250×250 px; bone marrow smear; field centered on one cell:
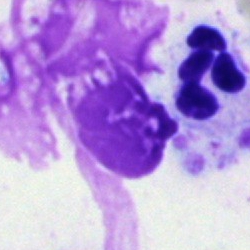 {"cell_type": "artifact"}